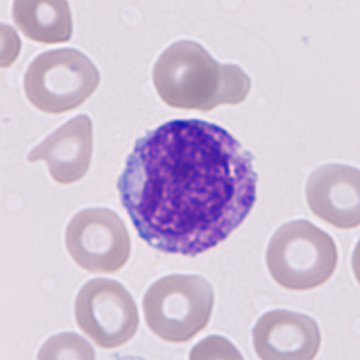
Preparation: Peripheral blood smear.
{"cell_type": "granulocyte precursor", "lineage": "myeloid"}